Brightfield microscopy, 40× oil immersion · bone marrow smear
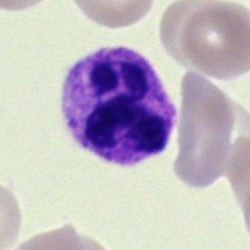
Classification: polymorphonuclear neutrophil.